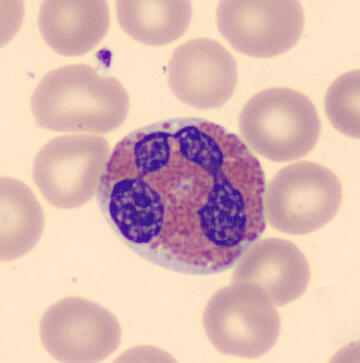Showing an eosinophilic granulocyte.
Image: Peripheral blood film.